Bone marrow smear: 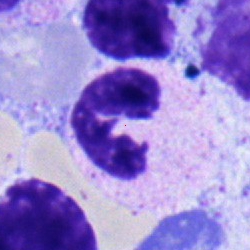 {"cell_type": "polymorphonuclear neutrophil", "lineage": "myeloid"}